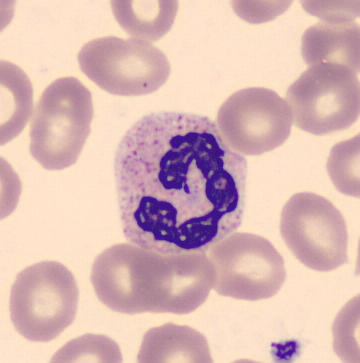
Acquisition: Peripheral blood smear · cell of interest centered in the field · 360 by 363 pixels. The cell is neutrophil (segmented).